May-Grünwald-Giemsa/Pappenheim stain · bone marrow aspirate smear · 250 by 250 pixels: 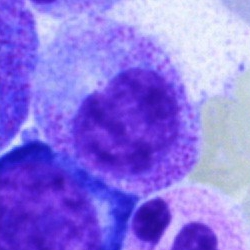

Classification — myelocyte.